Bone marrow aspirate smear.
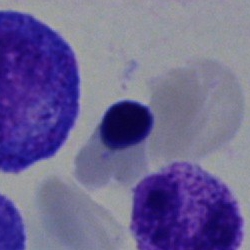
Showing a nucleated red cell.